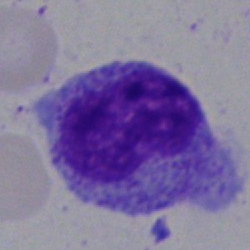
{"cell_type": "metamyelocyte"}